MGG-stained · bone marrow smear — 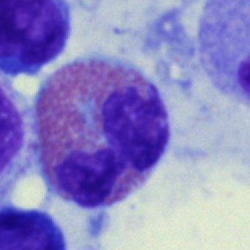
This is an eosinophil.